Bone marrow smear. May-Grünwald-Giemsa stain. 250×250 px
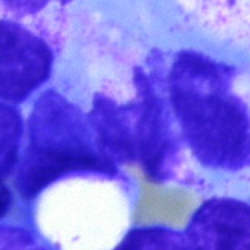 Cell: artifact.